Bone marrow aspirate smear — 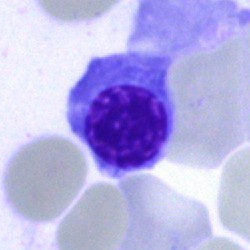

Q: What is shown here?
A: This is a nucleated red cell.